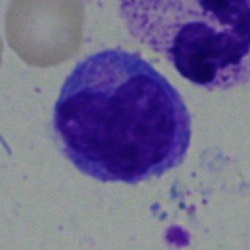

Cell = monocyte.